250×250 px. Bone marrow aspirate smear
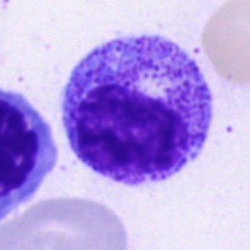

Q: Which cell type is shown here?
A: This is a promyelocyte.